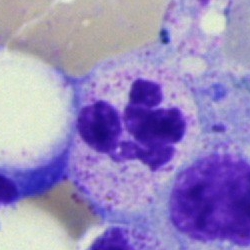
Classification: segmented neutrophil.